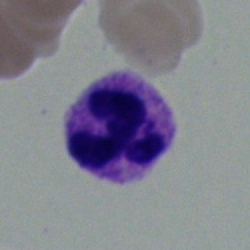The morphological class is neutrophil (segmented).